Single-cell crop · bone marrow aspirate smear
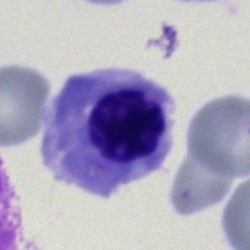
Specimen: bone marrow aspirate smear.
Morphological class: nucleated red cell.
Lineage: erythroid.